Bone marrow aspirate smear
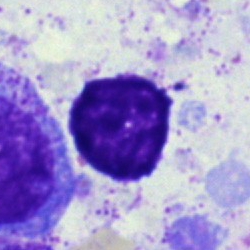{"cell_type": "artefact"}